Bone marrow aspirate smear: 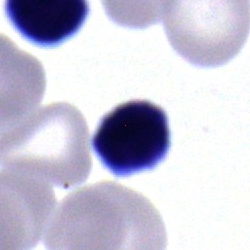 A lymphocyte.